Bone marrow aspirate smear:
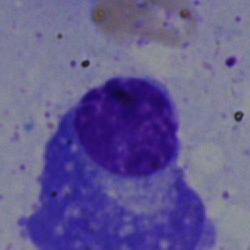 This is a plasma cell.